Bone marrow smear: 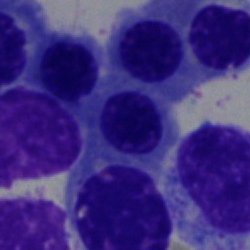

{"cell_type": "nucleated red cell", "lineage": "erythroid"}